40× oil immersion. Field centered on one cell. Bone marrow smear
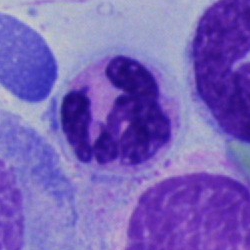
Cell type — polymorphonuclear neutrophil.